250 by 250 pixels; bone marrow aspirate smear.
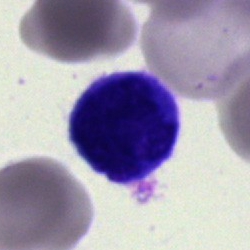

Morphology consistent with a lymphocyte.